Bone marrow aspirate smear
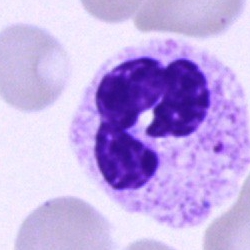
Classification — segmented neutrophil.